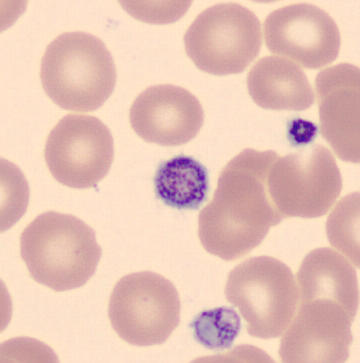

Q: What is shown here?
A: A platelet (thrombocyte).